Bone marrow smear · brightfield microscopy, 40× oil immersion — 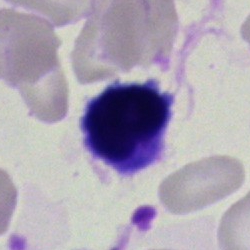Cell type = lymphocyte.